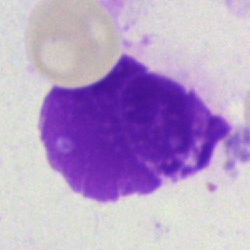Cell type: artefact.